Bone marrow smear: 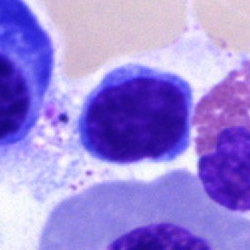 The cell shown is a lymphocyte.